Bone marrow smear — 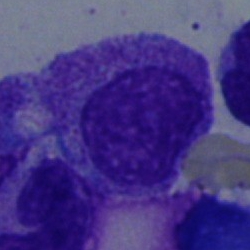Morphology — myelocyte.